Bone marrow aspirate smear: 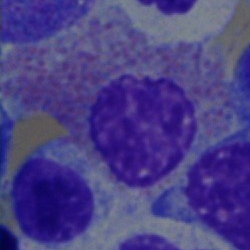

Cell at the center identified as an eosinophilic granulocyte.